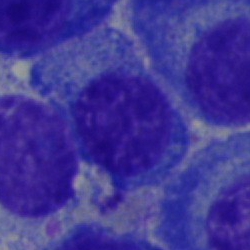This is a plasma cell.